Bone marrow smear: 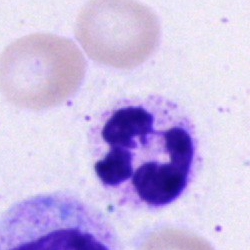 Q: Identify the cell.
A: A segmented neutrophil.